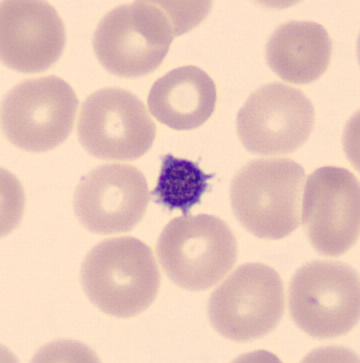

Acquisition: Peripheral blood smear. Platelet.